Bone marrow aspirate smear · 40× objective, oil immersion · cell of interest centered in the field: 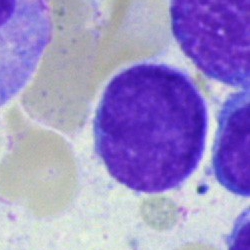 Specimen: bone marrow smear.
Cell: blast.